Single-cell crop. Bone marrow aspirate smear. 250 by 250 pixels:
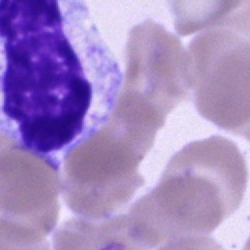 Morphology consistent with an artifact.